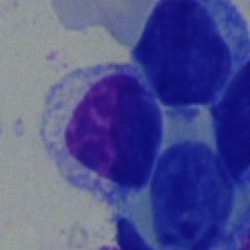

Cell at the center identified as a lymphocyte.